MGG-stained; 250×250 px; bone marrow aspirate smear.
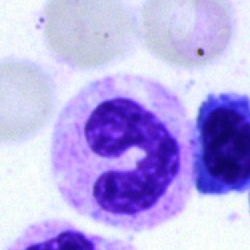Q: Which cell type is shown here?
A: A segmented neutrophil.